Romanowsky stain. Peripheral blood smear — 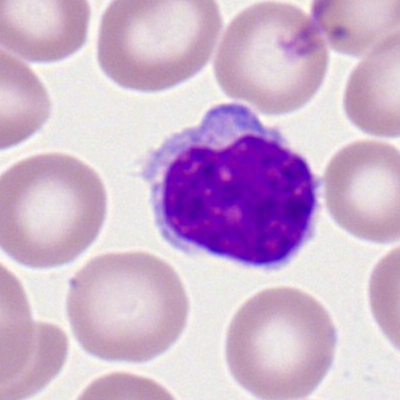

{"cell_type": "typical lymphocyte", "lineage": "lymphoid"}